Bone marrow aspirate smear
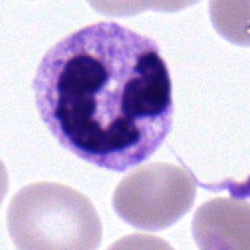
Morphology consistent with a segmented neutrophil.